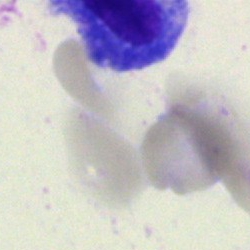Q: What is shown here?
A: It is an artefact.